Bone marrow aspirate smear — 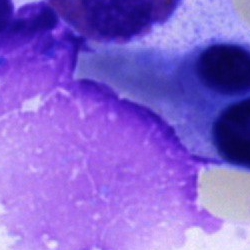 Morphology — artifact.